250 by 250 pixels. Bone marrow smear. Brightfield, 40× oil-immersion objective.
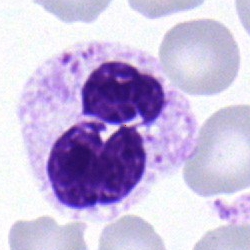Q: What is shown here?
A: A neutrophil (segmented).